Bone marrow smear.
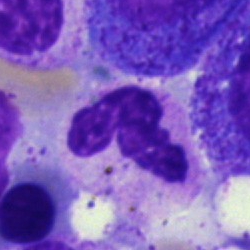

Neutrophil (segmented).